MGG-stained · cell of interest centered in the field · bone marrow aspirate smear:
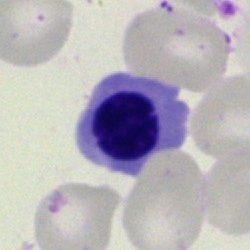
Q: What type of cell is this?
A: It is an erythroblast.